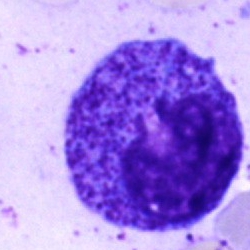
{"cell_type": "promyelocyte", "lineage": "myeloid"}